Bone marrow aspirate smear. Brightfield microscopy, 40× oil immersion. Cell of interest centered in the field:
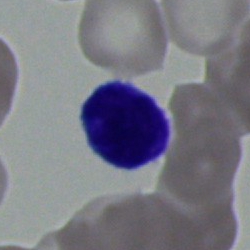
Q: What type of cell is this?
A: Lymphocyte.